Bone marrow smear.
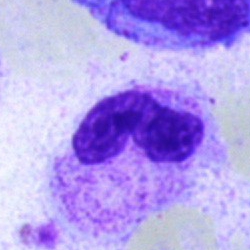 Showing a polymorphonuclear neutrophil.